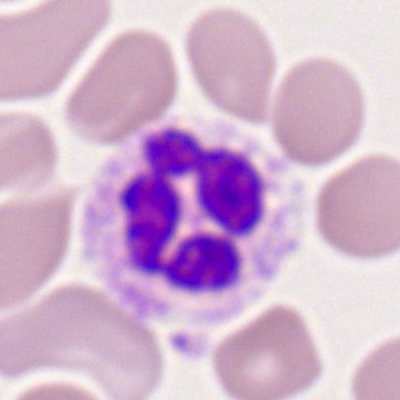
The cell shown is a neutrophil (segmented).